250×250 px; bone marrow aspirate smear; Pappenheim-stained.
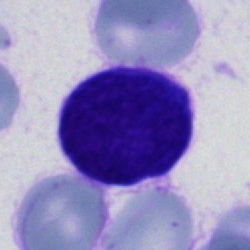

Morphology → unidentifiable cell.